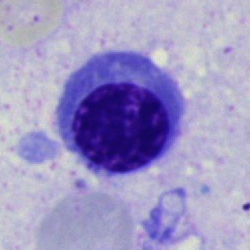 Cell — normoblast.